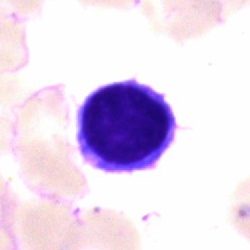Showing a lymphocyte.